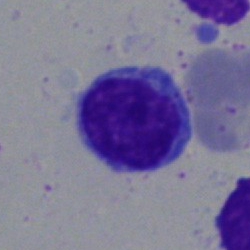

Impression — lymphocyte.